Bone marrow aspirate smear · single-cell crop — 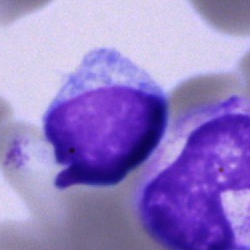

{"cell_type": "lymphocyte"}